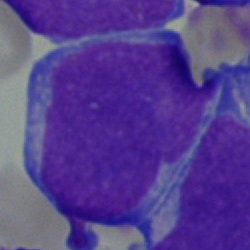 Morphology — blast.